Bone marrow smear:
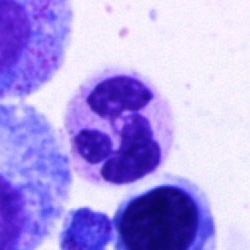 The cell shown is a neutrophil (segmented).